Bone marrow aspirate smear:
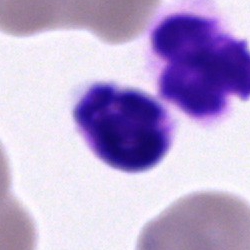 Q: Which cell type is shown here?
A: A segmented neutrophil.